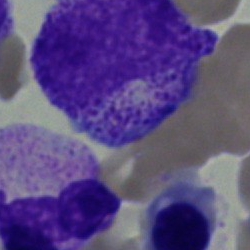 Impression — myelocyte.